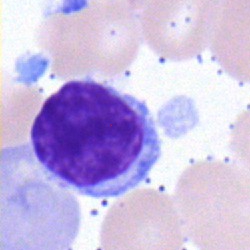{"cell_type": "lymphocyte"}